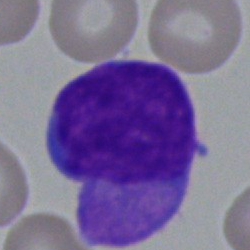 Cell type — blast.